Bone marrow aspirate smear · 40× oil immersion: 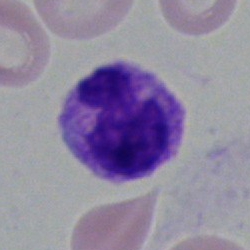Morphology consistent with a polymorphonuclear neutrophil.